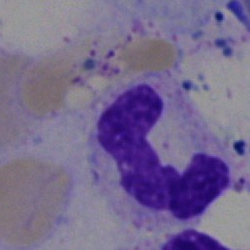

Segmented neutrophil.